40× objective, oil immersion · 250 by 250 pixels · bone marrow aspirate smear: 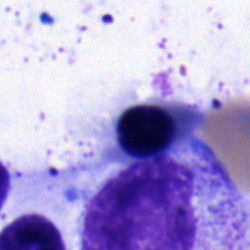
Q: What cell is this?
A: Normoblast.